Cell of interest centered in the field. Bone marrow aspirate smear — 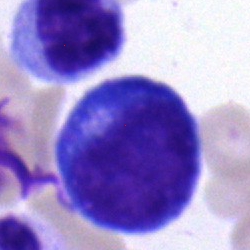 Specimen: bone marrow smear.
Cell type: progranulocyte.
Lineage: myeloid.